Bone marrow aspirate smear:
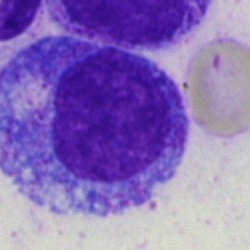 Morphology — myelocyte.